Bone marrow smear:
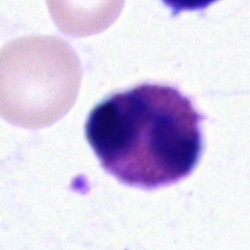 Cell type — polymorphonuclear neutrophil.